Bone marrow smear · 250×250 px · 40× objective, oil immersion — 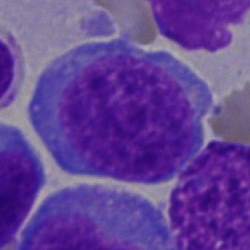Q: Identify the cell.
A: It is a blast.